Bone marrow aspirate smear; single-cell crop — 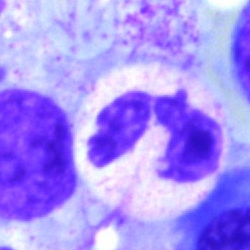
{"cell_type": "neutrophil (segmented)", "lineage": "myeloid"}